Image size 250×250; bone marrow aspirate smear: 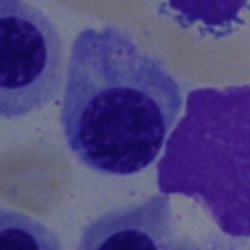
Morphology → erythroblast.